250×250 px; bone marrow aspirate smear — 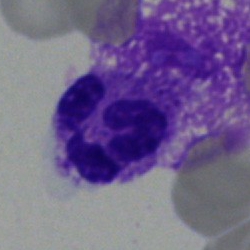

The cell is polymorphonuclear neutrophil.